Bone marrow smear — 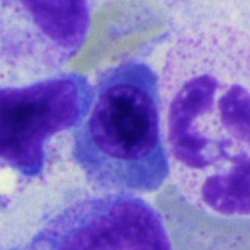

Morphological class — normoblast.